Bone marrow smear: 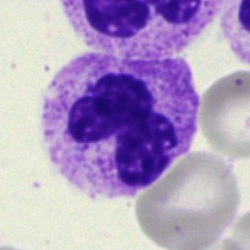 Morphological class = segmented neutrophil.